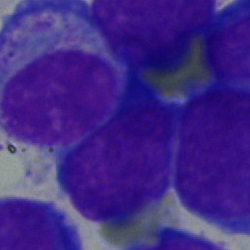 Specimen: bone marrow smear.
Cell type: blast.